Bone marrow smear: 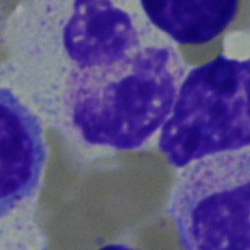 Q: What type of cell is this?
A: It is a neutrophil (segmented).